Bone marrow aspirate smear · 40× oil immersion.
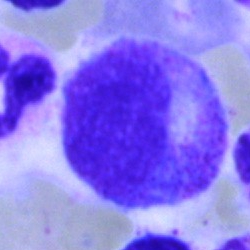Cell type = myelocyte.